Bone marrow aspirate smear. Single-cell crop. Pappenheim-stained:
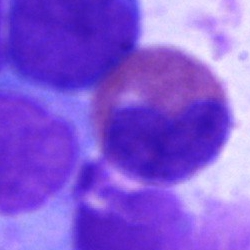Morphology consistent with an eosinophil.